Peripheral blood smear.
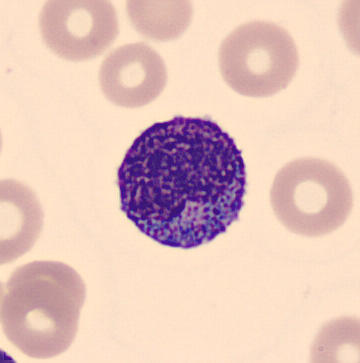A metamyelocyte.